Field centered on one cell; bone marrow smear; 250×250 px — 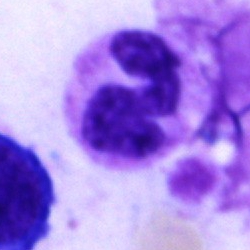 Q: What cell is this?
A: It is a segmented neutrophil.